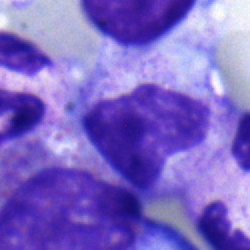Morphology consistent with a metamyelocyte.